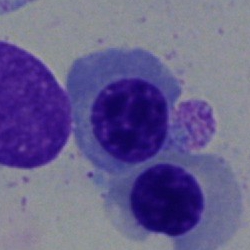 This is a nucleated red cell.